Bone marrow smear — 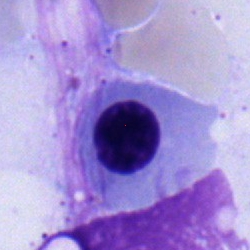

Q: What is shown here?
A: A nucleated red blood cell.